Image size 250×250; bone marrow smear — 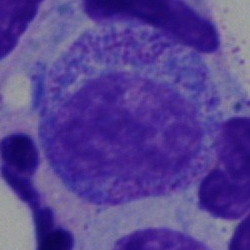Morphological class = myelocyte.